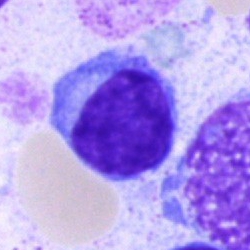

Cell type: lymphocyte.